Bone marrow aspirate smear: 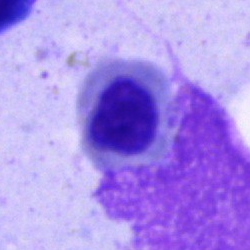

Impression → normoblast.